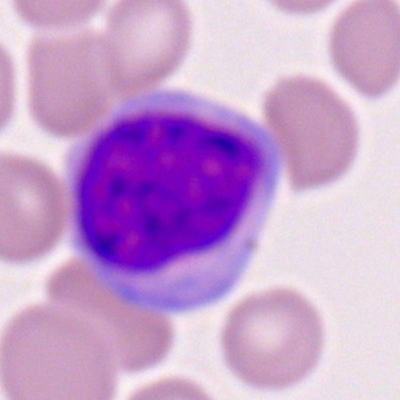

Cell type — monocyte.